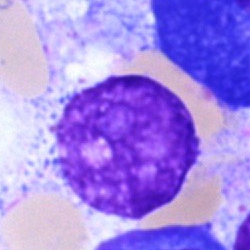
Morphological class: artefact.